Bone marrow aspirate smear; cell of interest centered in the field — 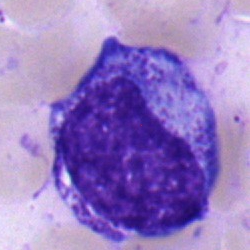

This is a metamyelocyte.